Bone marrow aspirate smear:
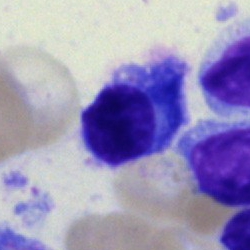
Morphological class — plasma cell.